Bone marrow smear
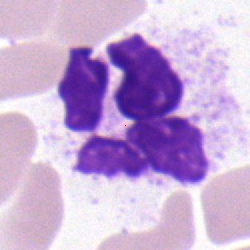
Q: Which cell type is shown here?
A: This is a stab cell.